100× oil immersion · peripheral blood film — 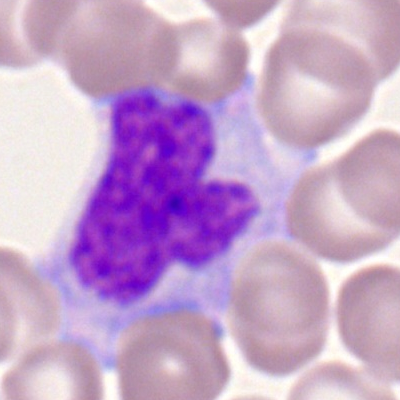 A monocyte.